May-Grünwald-Giemsa stain. Cropped around one cell. Bone marrow aspirate smear.
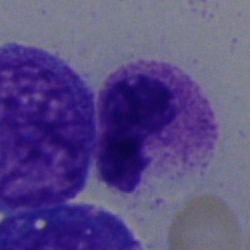Morphology — segmented neutrophil.